Pappenheim-stained. Bone marrow smear: 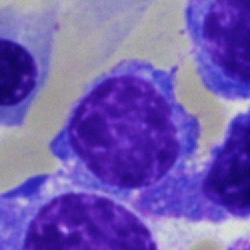

Q: What type of cell is this?
A: Plasmacyte.